40× oil immersion; bone marrow aspirate smear — 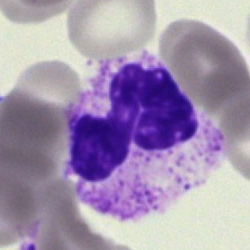

Morphology consistent with a polymorphonuclear neutrophil.